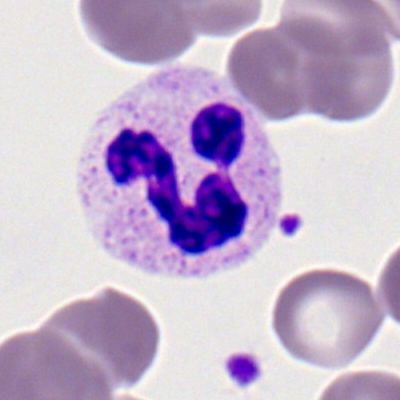 Morphological class = polymorphonuclear neutrophil.